Brightfield, 40× oil-immersion objective · bone marrow aspirate smear:
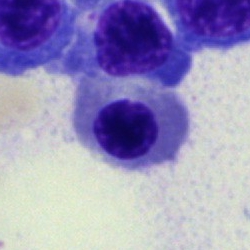 Nucleated red blood cell.